Bone marrow smear: 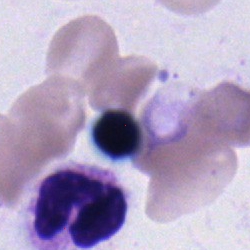 Specimen: bone marrow aspirate smear.
Classification: nucleated red cell.
Lineage: erythroid.